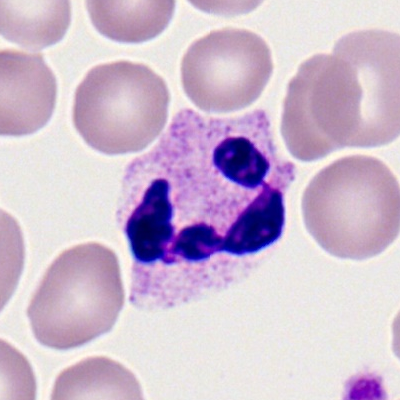
Specimen: peripheral blood film.
Classification: neutrophil (segmented).
Lineage: myeloid.